Bone marrow aspirate smear: 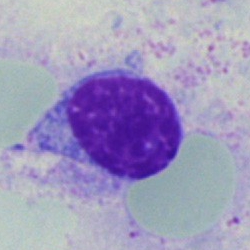

Cell type — lymphocyte.